Bone marrow smear.
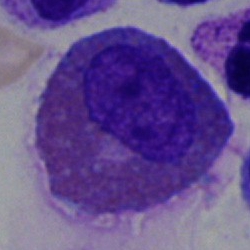{"cell_type": "eosinophil", "lineage": "myeloid"}